Single-cell crop · bone marrow smear: 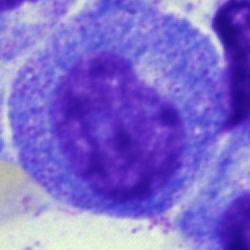

Q: What is shown here?
A: A promyelocyte.